Bone marrow aspirate smear
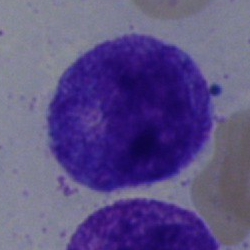
Classification — progranulocyte.